Bone marrow aspirate smear: 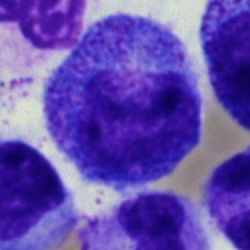
Specimen: bone marrow aspirate smear.
Cell: promyelocyte.
Lineage: myeloid.